Bone marrow aspirate smear
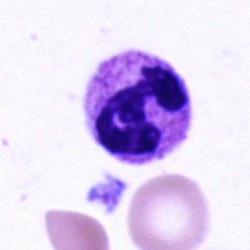 The cell shown is a polymorphonuclear neutrophil.